Bone marrow aspirate smear · brightfield, 40× oil-immersion objective · cropped around one cell
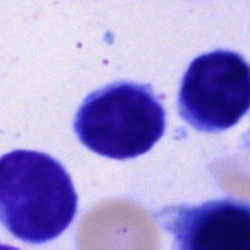Cell type = lymphocyte.